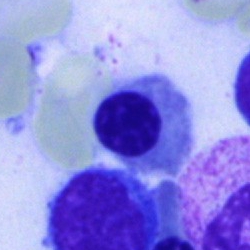Q: What type of cell is this?
A: It is a normoblast.